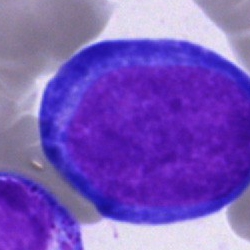Cell at the center identified as a proerythroblast.